Bone marrow aspirate smear.
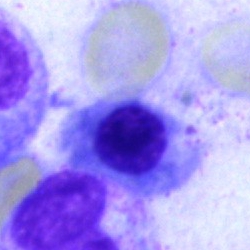Cell type: erythroblast.